Brightfield, 40× oil-immersion objective · bone marrow smear: 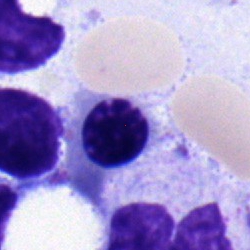

Nucleated red blood cell.